Bone marrow smear.
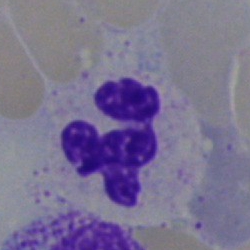 The cell shown is a polymorphonuclear neutrophil.